Brightfield microscopy, 40× oil immersion; bone marrow aspirate smear: 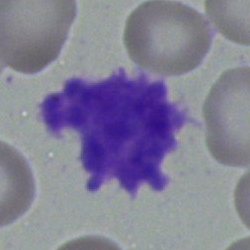The cell shown is an artifact.